Single-cell crop. Bone marrow aspirate smear.
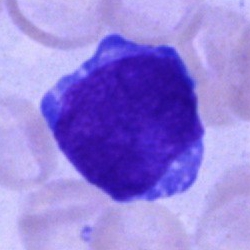
Cell at the center identified as a blast.